Bone marrow aspirate smear.
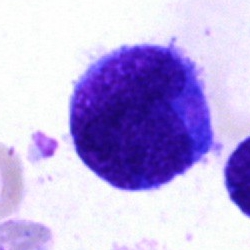 Specimen: bone marrow aspirate smear.
Classification: blast.